Image size 250×250 · bone marrow smear · cell of interest centered in the field
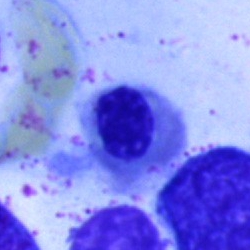Showing a normoblast.